Peripheral blood smear: 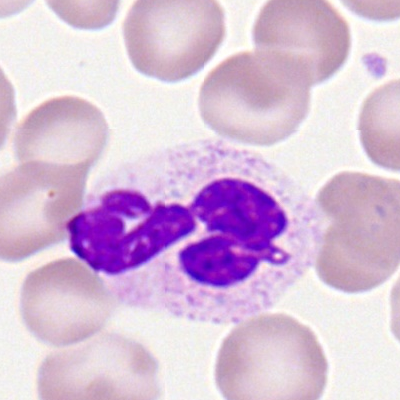

Morphology → polymorphonuclear neutrophil.